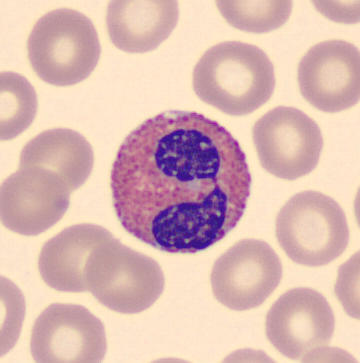Specimen: peripheral blood smear.
Morphological class: eosinophilic granulocyte.